Brightfield, 100× oil-immersion objective · peripheral blood film · Romanowsky-type stain.
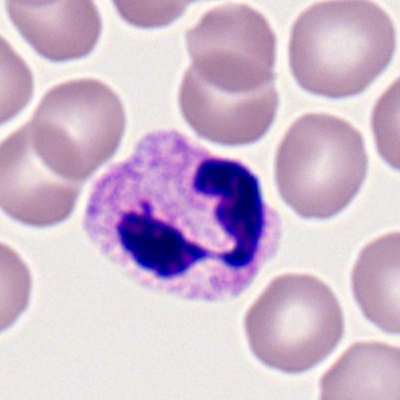
{"cell_type": "polymorphonuclear neutrophil"}